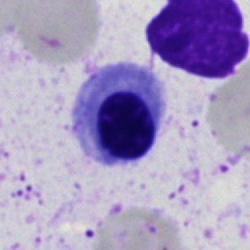
Morphology consistent with an erythroblast.